Bone marrow aspirate smear · cell of interest centered in the field
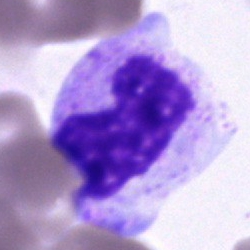
Specimen: bone marrow aspirate smear.
Morphological class: unidentifiable cell.